May-Grünwald-Giemsa stain · bone marrow aspirate smear: 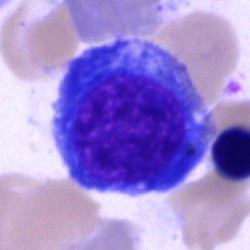 Morphology consistent with an erythroblast.